Cell of interest centered in the field · bone marrow smear: 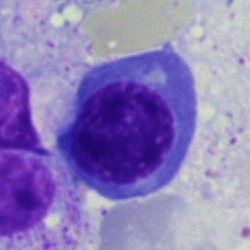Classification: erythroblast.